Bone marrow smear: 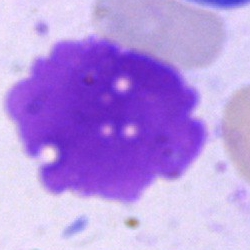

An artifact.